Bone marrow aspirate smear — 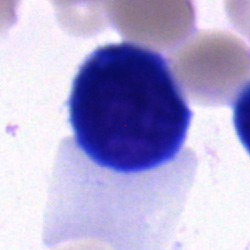Classification: blast.